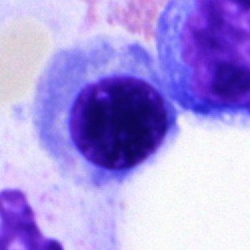

Showing a normoblast.